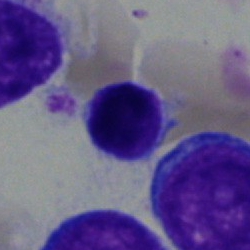

A lymphocyte.